Brightfield microscopy, 40× oil immersion. Bone marrow aspirate smear: 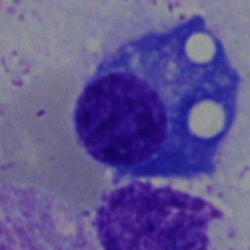

{"cell_type": "plasmacyte", "lineage": "lymphoid"}